40× oil immersion. Bone marrow aspirate smear.
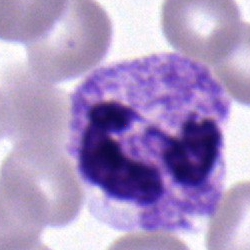
Classification: neutrophil (segmented).